Bone marrow smear: 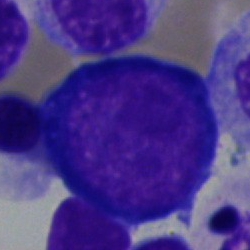 This is a proerythroblast.